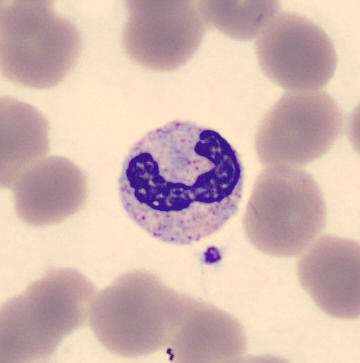 Acquisition: Peripheral blood film; MGG-stained.

Morphology — stab cell.